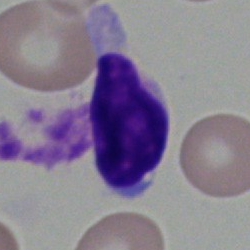 Q: Which cell type is shown here?
A: A lymphocyte.